Pappenheim-stained; bone marrow aspirate smear — 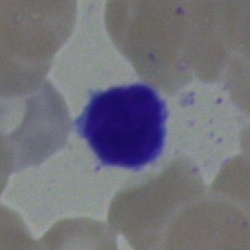

Cell = lymphocyte.